250 by 250 pixels; bone marrow aspirate smear; May-Grünwald-Giemsa/Pappenheim stain:
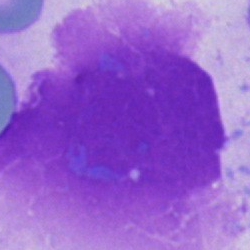
The cell shown is an artifact.